250×250; bone marrow aspirate smear; cropped around one cell: 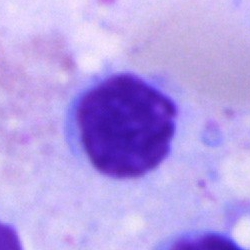Specimen: bone marrow aspirate smear.
Cell type: lymphocyte.
Lineage: lymphoid.